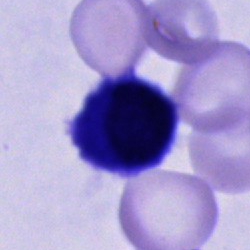Bone marrow aspirate smear, cell at the center — unidentifiable cell.